Bone marrow aspirate smear.
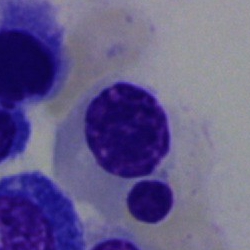

Morphology consistent with an erythroblast.